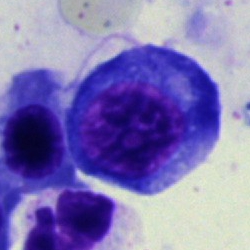Morphology consistent with a normoblast.